Peripheral blood smear:
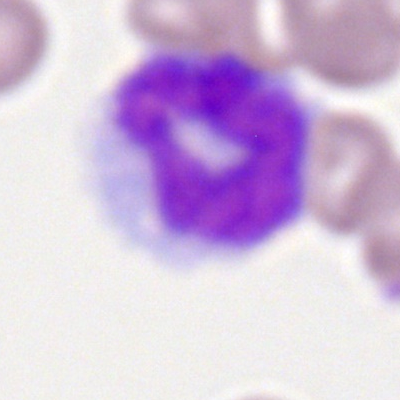
Showing a monocyte.